Bone marrow smear — 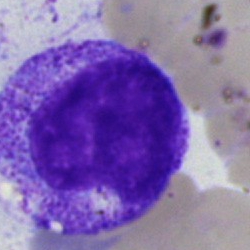Impression → promyelocyte.